Bone marrow aspirate smear
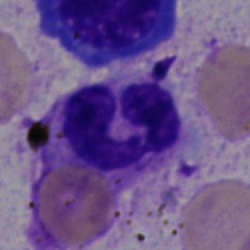
The cell type is polymorphonuclear neutrophil.